Bone marrow aspirate smear. Cropped around one cell.
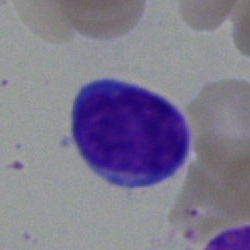 Cell type — lymphocyte.